May-Grünwald-Giemsa/Pappenheim stain · image size 250×250 · bone marrow aspirate smear: 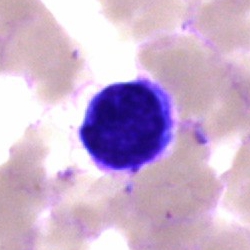
Impression — lymphocyte.